Bone marrow smear.
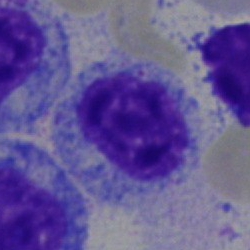
A lymphocyte.